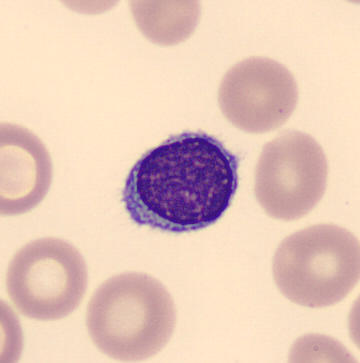
Acquisition: Image size 360×363; automated cell imaging (CellaVision DM96).
Specimen: peripheral blood film.
Classification: lymphocyte.
Lineage: lymphoid.